May-Grünwald-Giemsa/Pappenheim stain · bone marrow smear
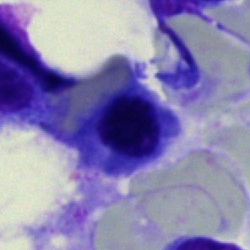
Q: What type of cell is this?
A: This is a nucleated red cell.